Peripheral blood smear — 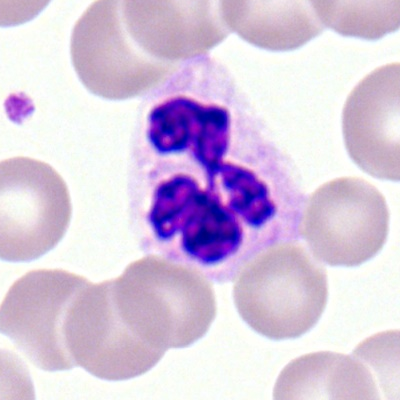 Cell at the center identified as a segmented neutrophil.